Bone marrow smear — 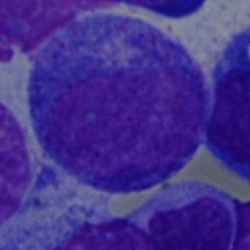
Impression — promyelocyte.